Bone marrow aspirate smear — 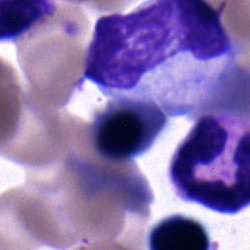Nucleated red blood cell.